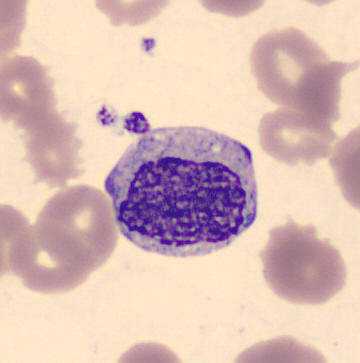

Peripheral blood smear showing a myelocyte.